Bone marrow smear: 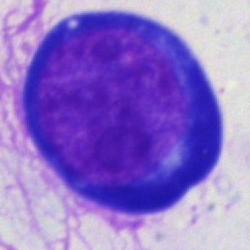

Specimen: bone marrow smear.
Classification: proerythroblast.
Lineage: erythroid.